Bone marrow smear · Pappenheim-stained · 250×250 — 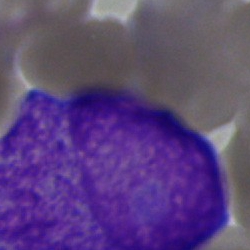
{"cell_type": "blast"}